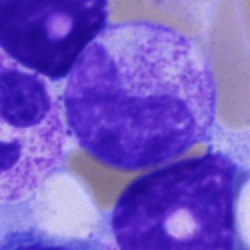 Q: What type of cell is this?
A: A metamyelocyte.